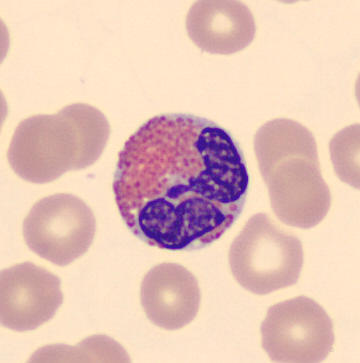

Cell: eosinophilic granulocyte.